250×250 px · bone marrow smear · 40× oil immersion:
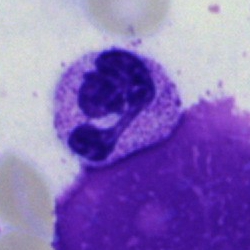
The cell is segmented neutrophil.